Bone marrow smear
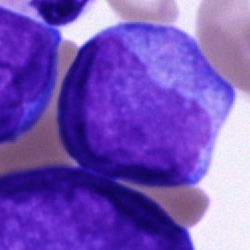

Cell — blast cell.